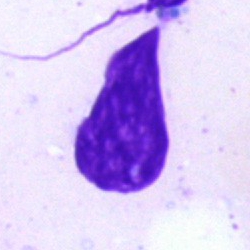

Specimen: bone marrow smear.
Cell type: artifact.